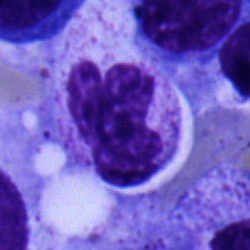
Morphology consistent with a stab cell.